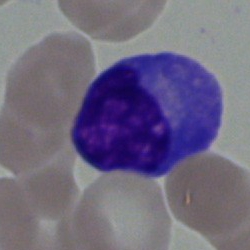 Specimen: bone marrow aspirate smear.
Cell type: plasma cell.
Lineage: lymphoid.